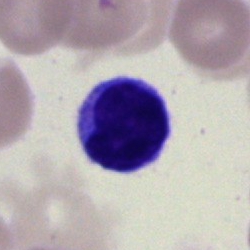

Single-cell crop from a bone marrow smear: lymphocyte.